Field centered on one cell. Brightfield, 40× oil-immersion objective. Bone marrow smear — 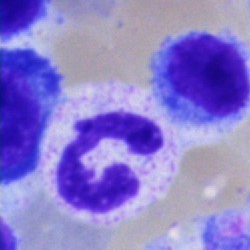Morphology → polymorphonuclear neutrophil.